Peripheral blood smear · May Grünwald-Giemsa stain:
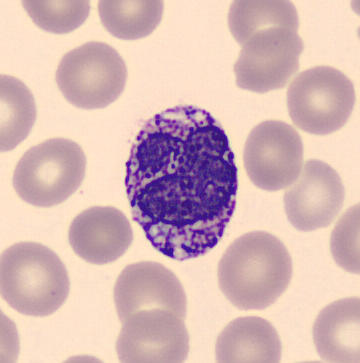 Q: What is the morphological classification of this cell?
A: A basophil.